Bone marrow smear · 40× oil immersion
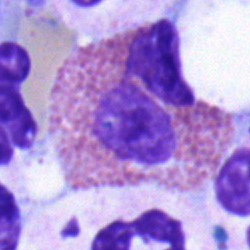Q: Which cell type is shown here?
A: It is an eosinophil.